Bone marrow aspirate smear — 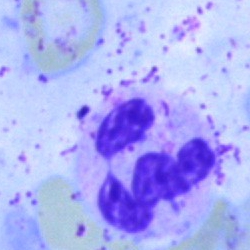 Morphology — segmented neutrophil.